Bone marrow smear: 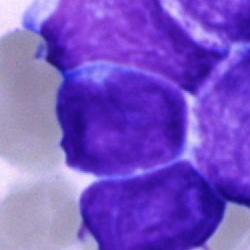

Impression — blast.